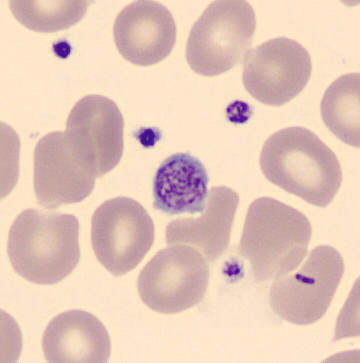Showing a thrombocyte.

Preparation: Peripheral blood smear.